250 by 250 pixels; bone marrow aspirate smear:
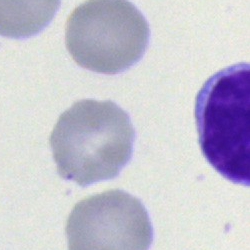This is an unidentifiable cell.